Bone marrow smear — 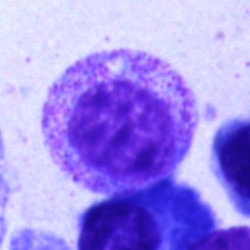
Morphological class = myelocyte.